Bone marrow aspirate smear:
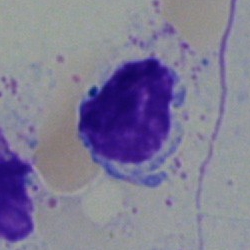The cell shown is a lymphocyte.